250 by 250 pixels · bone marrow smear
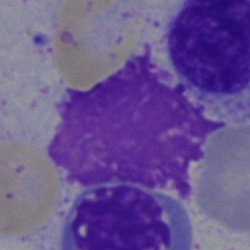
Cell type: artifact.